Automated cell imaging (CellaVision DM96). 360×363. Peripheral blood smear:
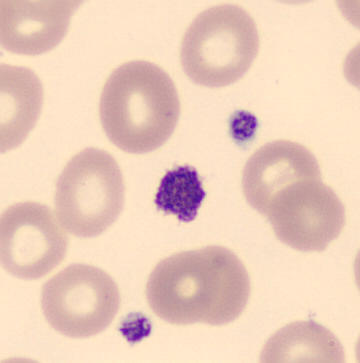
Showing a platelet (thrombocyte).